Bone marrow aspirate smear: 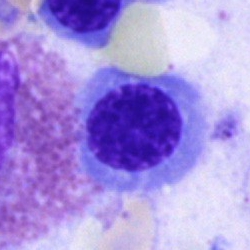
{"cell_type": "nucleated red blood cell", "lineage": "erythroid"}